Bone marrow smear.
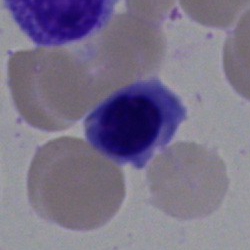
A nucleated red blood cell.